Peripheral blood film — 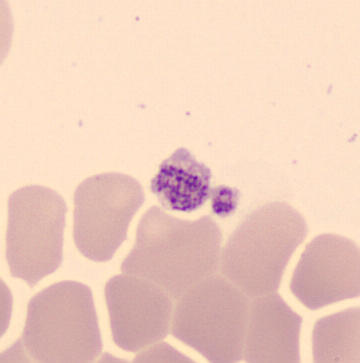Identified as a platelet (thrombocyte).